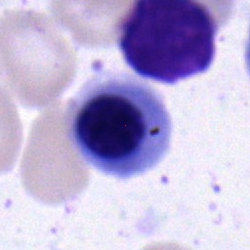Normoblast.